Bone marrow aspirate smear — 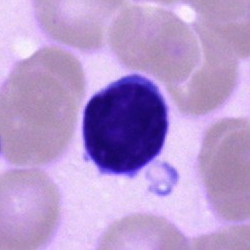Classification — lymphocyte.